100× oil immersion, 14.14 px/µm. Peripheral blood smear: 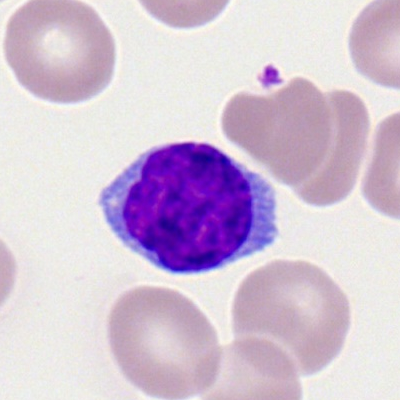Q: What is the morphological classification of this cell?
A: This is a typical lymphocyte.